May-Grünwald-Giemsa/Pappenheim stain; bone marrow aspirate smear:
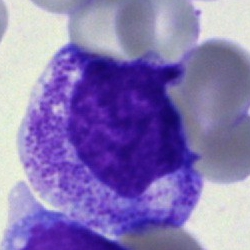
Cell at the center identified as a myelocyte.